Bone marrow smear: 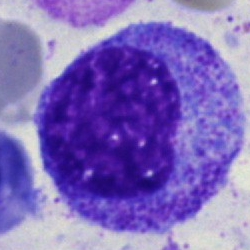

Specimen: bone marrow aspirate smear.
Classification: progranulocyte.